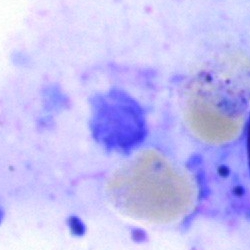 Morphology consistent with an artifact.